Bone marrow smear. Brightfield, 40× oil-immersion objective. Pappenheim-stained
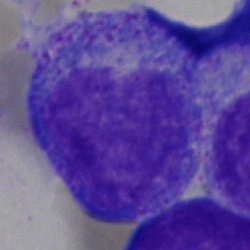The cell shown is a promyelocyte.